Bone marrow smear; image size 250×250
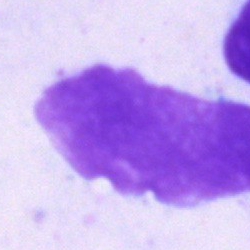

Artifact.